40× objective, oil immersion · bone marrow smear — 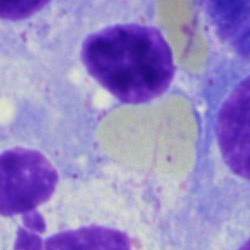
This is an artifact.